MGG-stained · bone marrow smear:
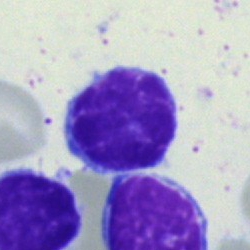

Cell: lymphocyte.